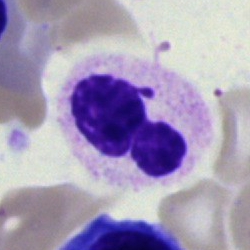 Impression — polymorphonuclear neutrophil.